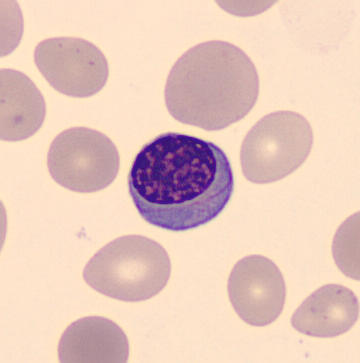

Nucleated red blood cell. Field centered on one cell; MGG-stained; peripheral blood smear.